Bone marrow smear — 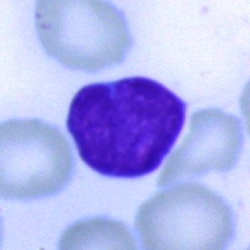Specimen: bone marrow aspirate smear.
Classification: lymphocyte.